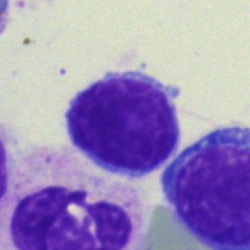 Classification = lymphocyte.